40× objective, oil immersion. Bone marrow aspirate smear
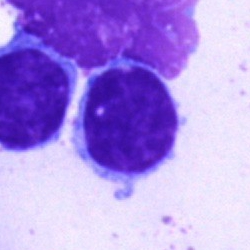Cell — lymphocyte.